Bone marrow smear
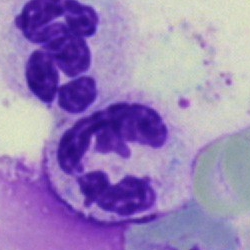Morphology consistent with a neutrophil (segmented).